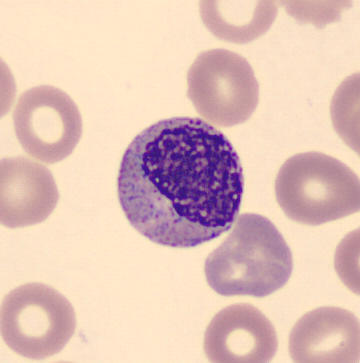
Single-cell crop from a peripheral blood smear: myelocyte.